Cell of interest centered in the field. Bone marrow aspirate smear. 250 by 250 pixels — 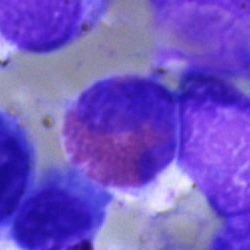Cell: eosinophil.